Bone marrow aspirate smear. 40× objective, oil immersion: 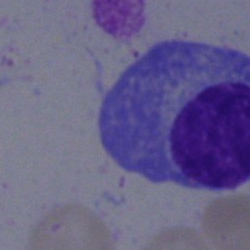
Morphological class — plasmacyte.